Bone marrow smear · 250×250 px:
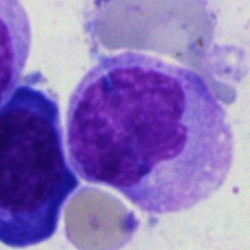 The cell is monocyte.